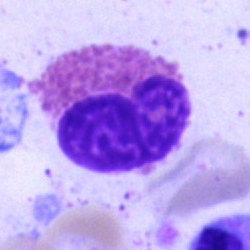This is an eosinophil.